Pappenheim-stained; bone marrow aspirate smear; 250 by 250 pixels:
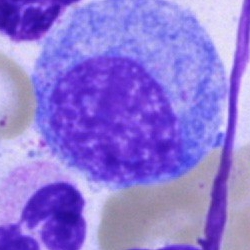 Cell type — progranulocyte.